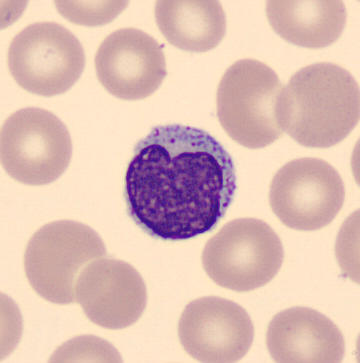

Specimen: peripheral blood film.
Cell: lymphocyte.
Lineage: lymphoid.